Bone marrow smear · May-Grünwald-Giemsa stain · cell of interest centered in the field:
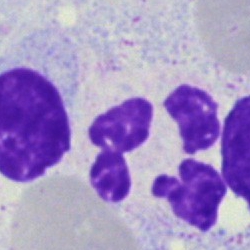
A polymorphonuclear neutrophil.